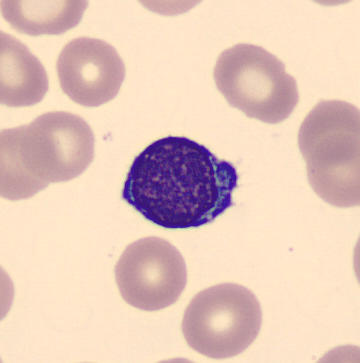

Specimen: peripheral blood smear.
Classification: lymphocyte.
Lineage: lymphoid.